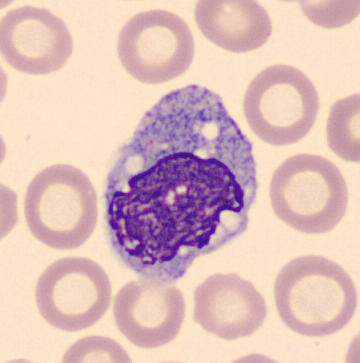 Peripheral blood smear. Automated cell imaging (CellaVision DM96). MGG-stained.
The cell shown is a monocyte.